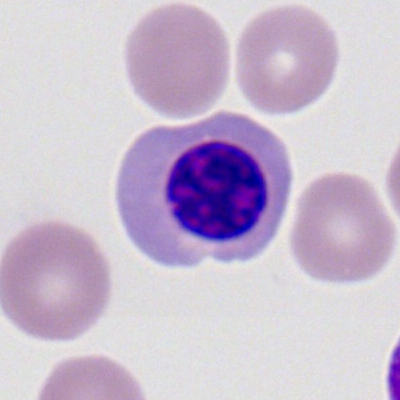

Peripheral blood smear showing a nucleated red blood cell.